Bone marrow aspirate smear. 250×250 px.
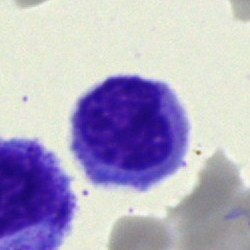
Impression — unidentifiable cell.